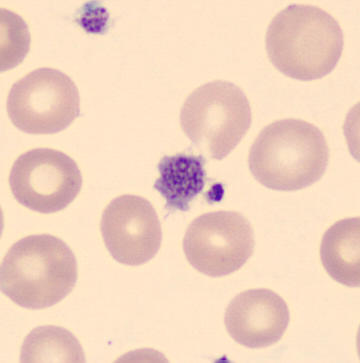 Q: What is shown here?
A: Platelet (thrombocyte).